Bone marrow aspirate smear. 40× objective, oil immersion. May-Grünwald-Giemsa stain:
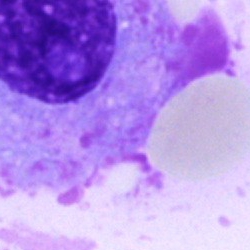Plasmacyte.